Bone marrow aspirate smear; brightfield microscopy, 40× oil immersion:
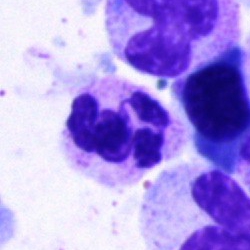
This is a segmented neutrophil.